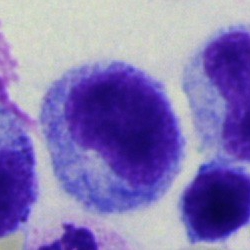
Specimen: bone marrow smear.
Cell type: promyelocyte.
Lineage: myeloid.